Bone marrow smear — 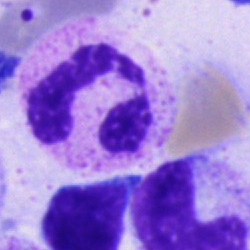
Showing a neutrophil (segmented).